Bone marrow smear:
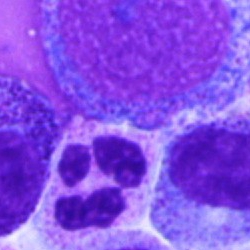

Classification — segmented neutrophil.